Bone marrow aspirate smear; May-Grünwald-Giemsa/Pappenheim stain — 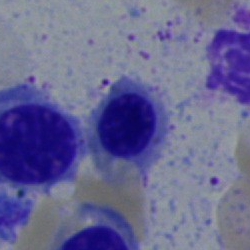
Showing a nucleated red blood cell.